Bone marrow aspirate smear — 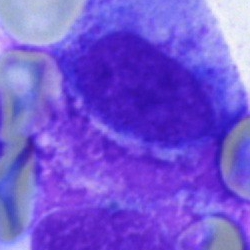This is an artefact.